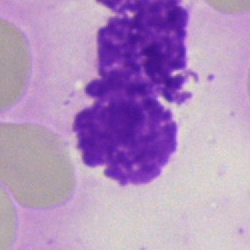Specimen: bone marrow aspirate smear.
Cell: artifact.